Bone marrow smear: 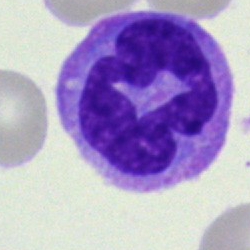

Cell: monocyte.